Peripheral blood film — 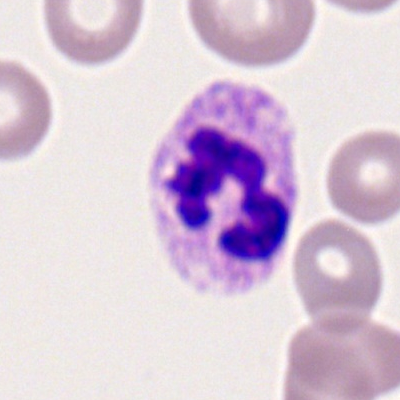

A segmented neutrophil.